250 by 250 pixels; bone marrow smear; 40× oil immersion — 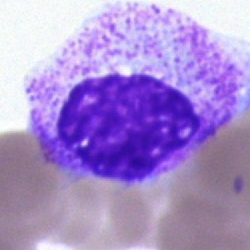Morphology — myelocyte.